Pappenheim-stained. Single-cell crop. Bone marrow smear:
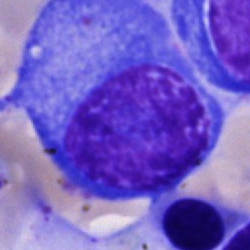 The classification is plasma cell.